Bone marrow smear: 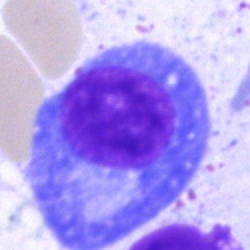This is a plasmacyte.